Bone marrow aspirate smear. 250 by 250 pixels
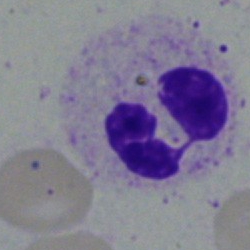

Q: Identify the cell.
A: A neutrophil (segmented).